Bone marrow smear; 250 by 250 pixels — 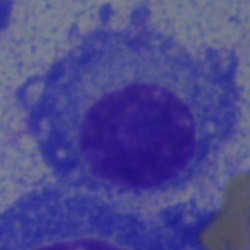Q: What is the morphological classification of this cell?
A: Plasma cell.